Bone marrow smear
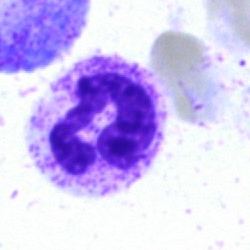 Q: Which cell type is shown here?
A: It is a polymorphonuclear neutrophil.